Peripheral blood film — 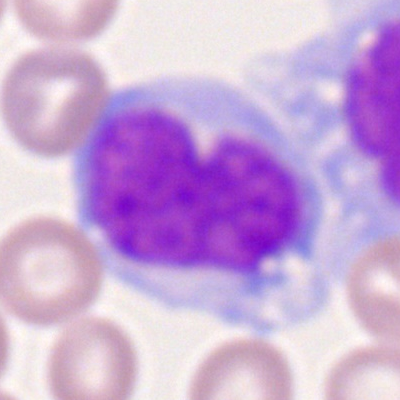
Q: Identify the cell.
A: Monocyte.